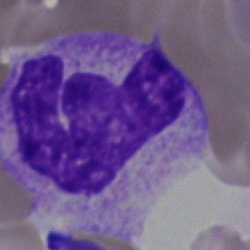

Specimen: bone marrow aspirate smear.
Cell: neutrophil (segmented).
Lineage: myeloid.